Bone marrow aspirate smear; image size 250×250 — 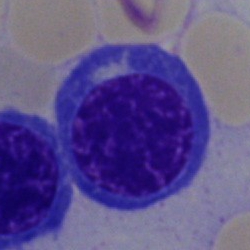
Cell type = nucleated red blood cell.